Cropped around one cell; 250×250; bone marrow smear — 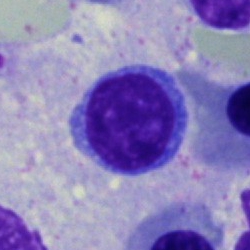

Classification — lymphocyte.